Peripheral blood smear · 400×400 — 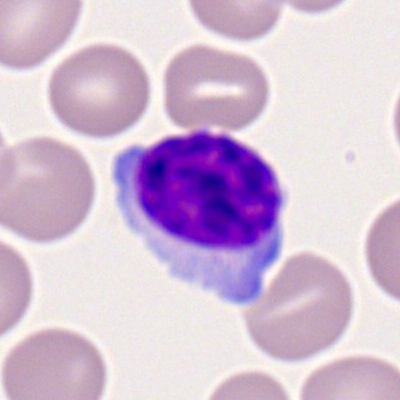
Morphological class — lymphocyte.